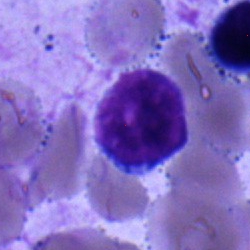 Impression — lymphocyte.